Bone marrow smear:
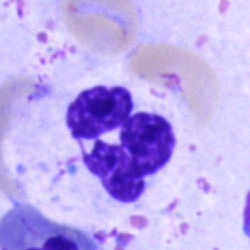Cell — neutrophil (segmented).